Bone marrow aspirate smear; 250×250 px; 40× objective, oil immersion.
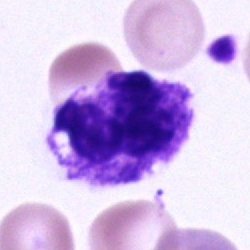
Cell type — neutrophil (segmented).